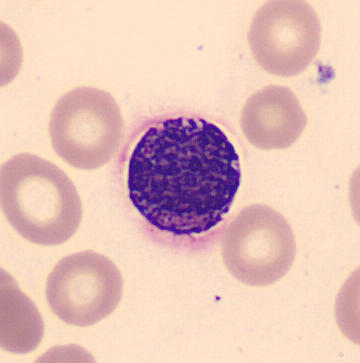
Image: Peripheral blood smear.
Impression — basophil.